May-Grünwald-Giemsa stain · bone marrow aspirate smear · 40× objective, oil immersion
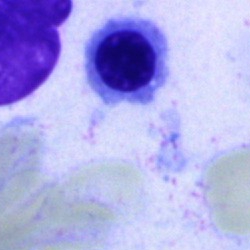

Segmented neutrophil.